Bone marrow smear · 40× oil immersion: 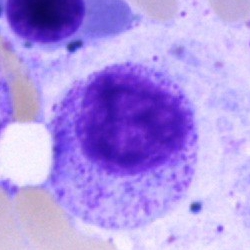
A myelocyte.